Bone marrow smear:
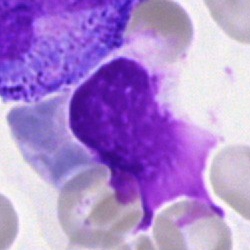

Impression → artifact.